Bone marrow smear — 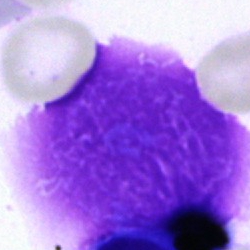Classification = artefact.